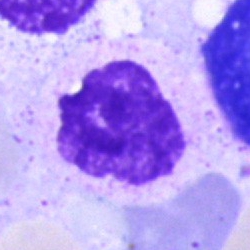

The cell shown is an artefact.